Bone marrow aspirate smear:
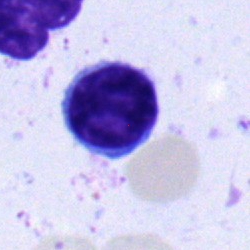 A lymphocyte.